Bone marrow aspirate smear:
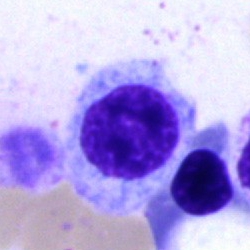 An erythroblast.